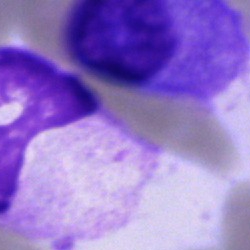 {"cell_type": "unidentifiable cell"}